Cell of interest centered in the field; 40× objective, oil immersion; bone marrow aspirate smear.
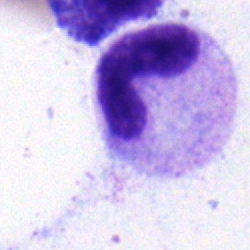 Morphology consistent with a polymorphonuclear neutrophil.